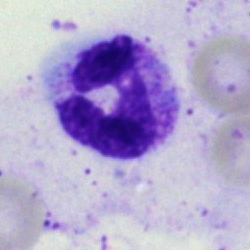 Morphological class = segmented neutrophil.